Bone marrow aspirate smear:
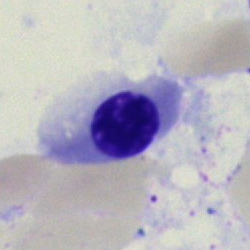

Q: What is shown here?
A: A nucleated red blood cell.